Cell of interest centered in the field; bone marrow aspirate smear.
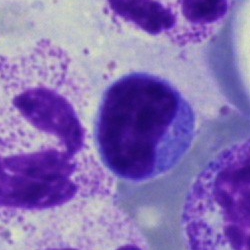{"cell_type": "lymphocyte", "lineage": "lymphoid"}